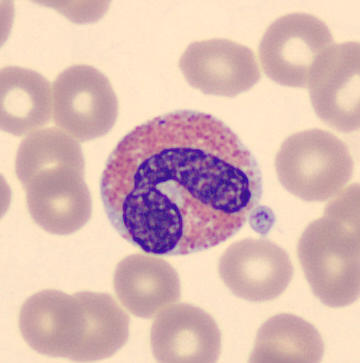 Cell = eosinophil.